Image size 250×250 · cropped around one cell · bone marrow smear.
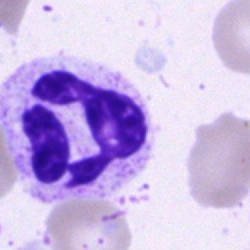

Neutrophil (segmented).